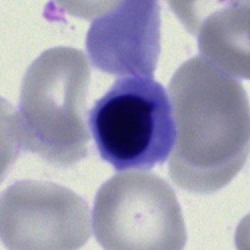
An erythroblast on a bone marrow smear.